Peripheral blood smear — 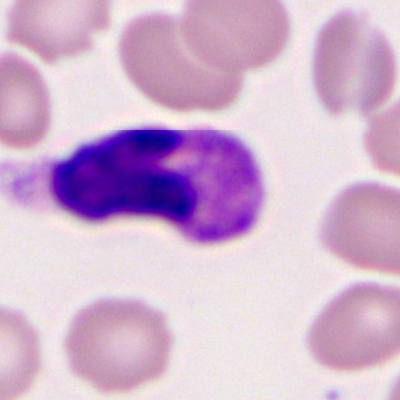 Cell at the center identified as a polymorphonuclear neutrophil.